250 by 250 pixels · bone marrow aspirate smear
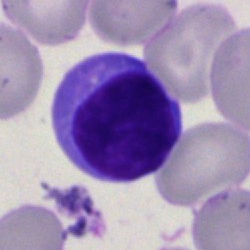

Specimen: bone marrow smear.
Morphological class: lymphocyte.
Lineage: lymphoid.